Field centered on one cell; bone marrow smear: 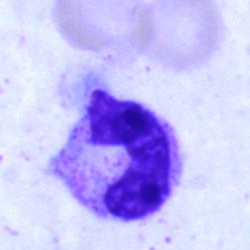 Specimen: bone marrow smear.
Morphological class: neutrophil (band).